Peripheral blood film: 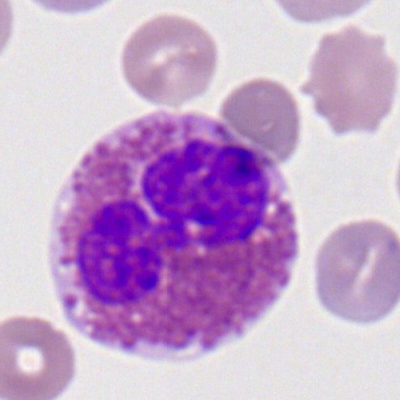

The cell is eosinophilic granulocyte.